Bone marrow smear:
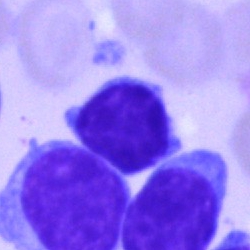
Classification — lymphocyte.